Bone marrow smear.
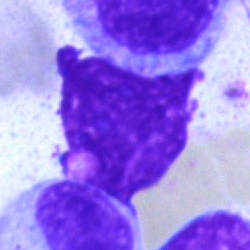Specimen: bone marrow aspirate smear.
Cell: artefact.